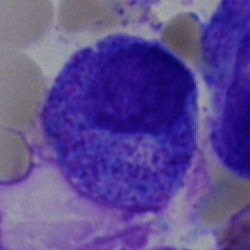
Myelocyte.